Bone marrow aspirate smear · cropped around one cell.
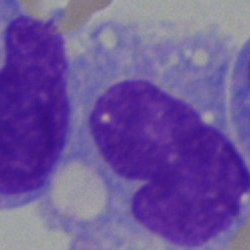 A monocyte.